Bone marrow aspirate smear. 250×250 px — 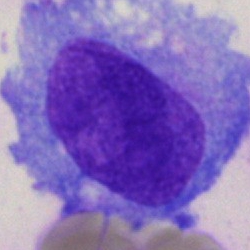
Monocyte.